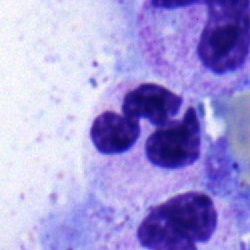
A segmented neutrophil.